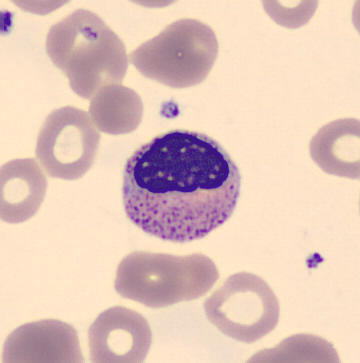

Q: What type of cell is this?
A: This is a metamyelocyte.

Acquisition: Peripheral blood smear.